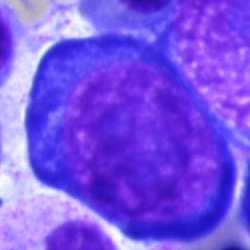 A proerythroblast on a bone marrow smear.